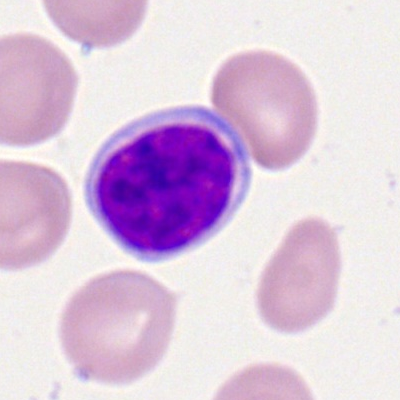Cell — lymphocyte.